Bone marrow smear: 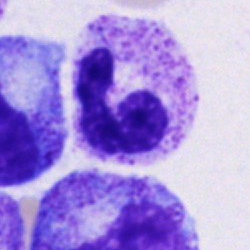
Cell type: polymorphonuclear neutrophil.